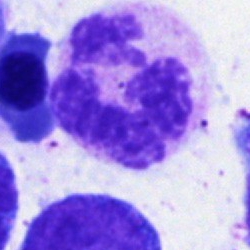 Bone marrow smear showing a polymorphonuclear neutrophil.